250×250; brightfield microscopy, 40× oil immersion; bone marrow smear.
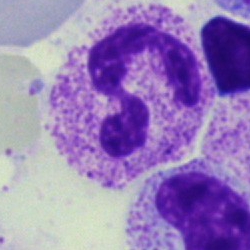
This is a polymorphonuclear neutrophil.